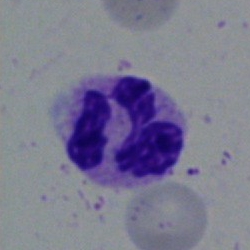A neutrophil (segmented).